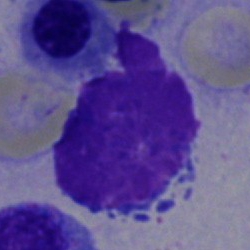

Morphological class = artefact.